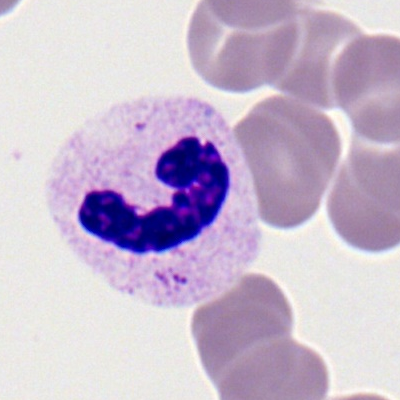Cell — band neutrophil.